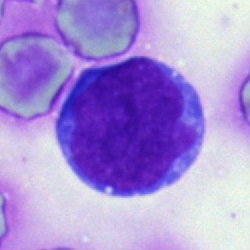

Q: What type of cell is this?
A: It is a blast cell.